Cropped around one cell; bone marrow aspirate smear: 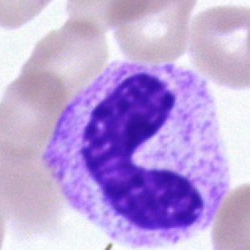
Q: Which cell type is shown here?
A: A stab cell.